250×250; bone marrow smear: 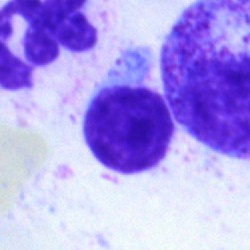

Q: What is the morphological classification of this cell?
A: It is a lymphocyte.